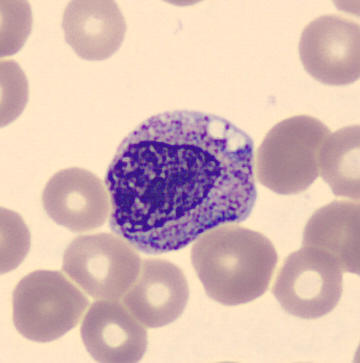 Morphological class = myelocyte.
Acquisition: Peripheral blood smear.